Peripheral blood smear:
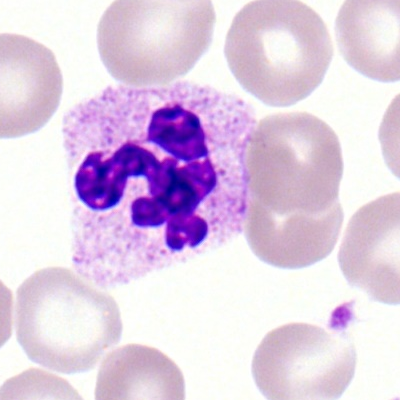

{"cell_type": "polymorphonuclear neutrophil", "lineage": "myeloid"}